Bone marrow aspirate smear; 250×250
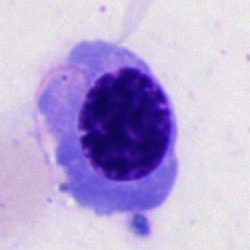
This is a normoblast.